Bone marrow smear; single-cell crop:
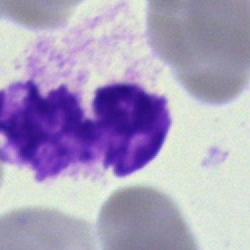

This is an artefact.